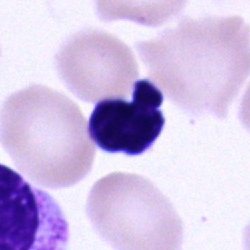

Specimen: bone marrow smear.
Classification: unidentifiable cell.